Bone marrow aspirate smear.
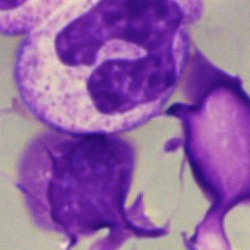Cell type = polymorphonuclear neutrophil.